Bone marrow aspirate smear. 250×250.
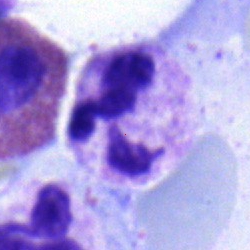
Q: Identify the cell.
A: Segmented neutrophil.